Bone marrow aspirate smear — 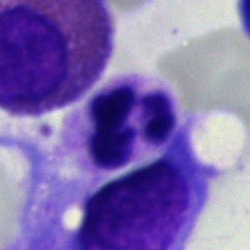Cell type: neutrophil (segmented).